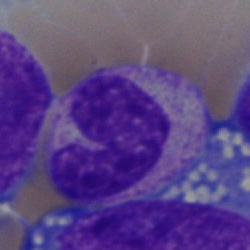

Bone marrow aspirate smear, cell at the center — metamyelocyte.